Bone marrow smear
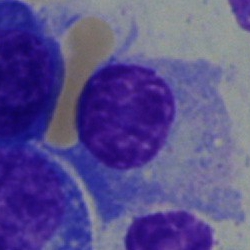 Plasma cell.